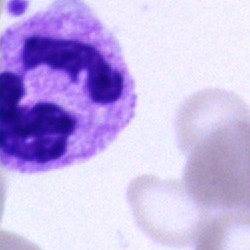

Cell: neutrophil (segmented).